Bone marrow smear
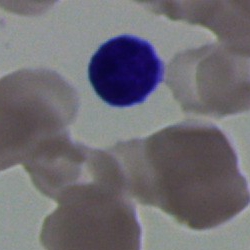Showing a lymphocyte.